250×250 · bone marrow aspirate smear · Pappenheim-stained — 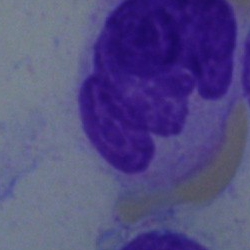 Morphological class = monocyte.